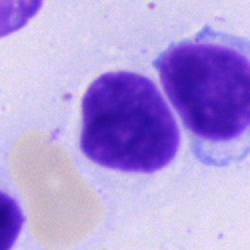
Specimen: bone marrow smear.
Morphological class: lymphocyte.
Lineage: lymphoid.